Bone marrow aspirate smear; brightfield, 40× oil-immersion objective — 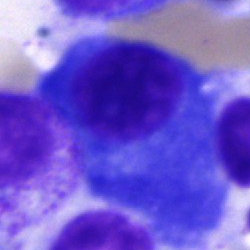

Plasmacyte.